100× objective, oil immersion. Peripheral blood smear:
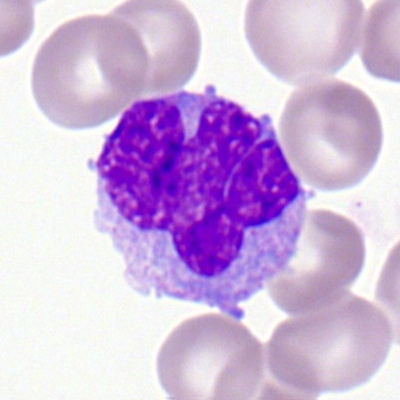
Cell type — monocyte.